Bone marrow aspirate smear — 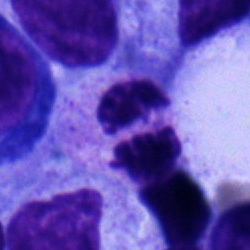Morphology — polymorphonuclear neutrophil.